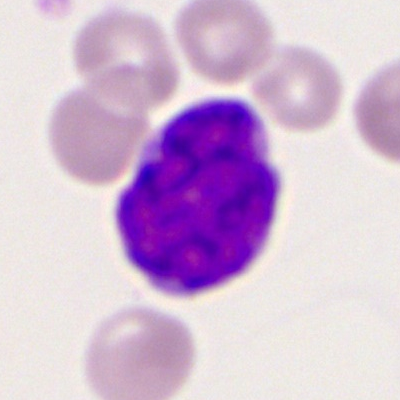 Showing a myeloid blast.